Bone marrow aspirate smear · 250 by 250 pixels — 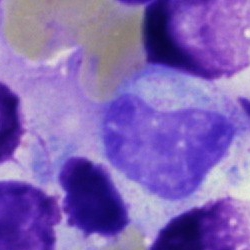Classification = metamyelocyte.